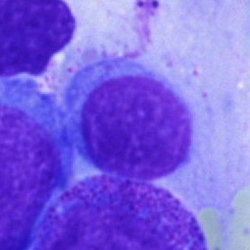 The cell type is artefact.